Bone marrow smear: 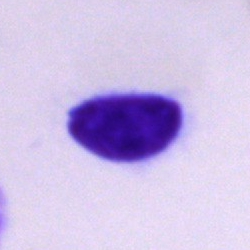
Cell type — lymphocyte.